May-Grünwald-Giemsa/Pappenheim stain; bone marrow smear.
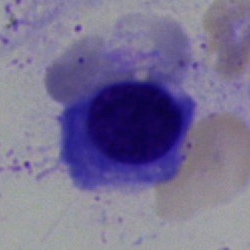This is a normoblast.